Romanowsky stain. Peripheral blood smear
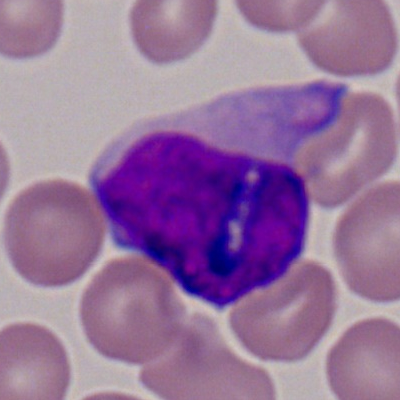
The morphological class is myeloblast.